Bone marrow aspirate smear. May-Grünwald-Giemsa/Pappenheim stain.
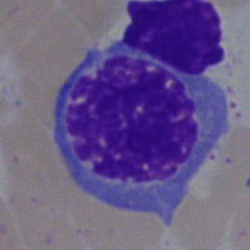A nucleated red cell.